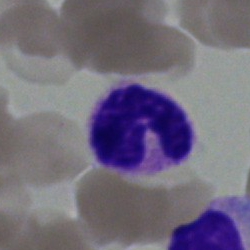Segmented neutrophil.